Bone marrow smear; 40× oil immersion
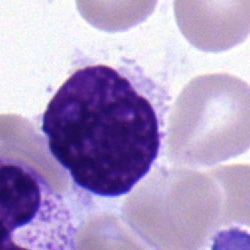

Q: What type of cell is this?
A: A lymphocyte.